Peripheral blood film: 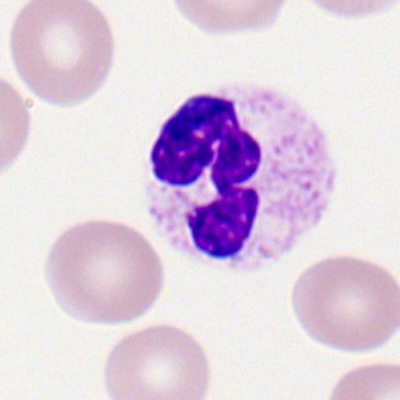 Classification = segmented neutrophil.